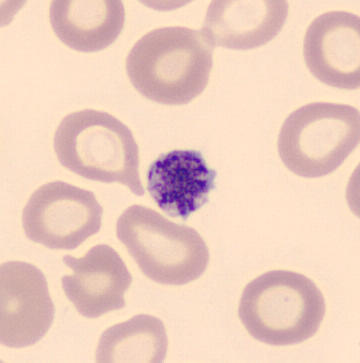From a peripheral blood smear: a platelet (thrombocyte).